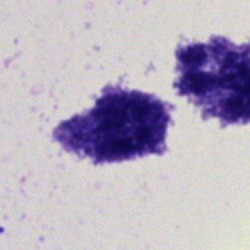
Cell — artifact.